400×400 px · peripheral blood film: 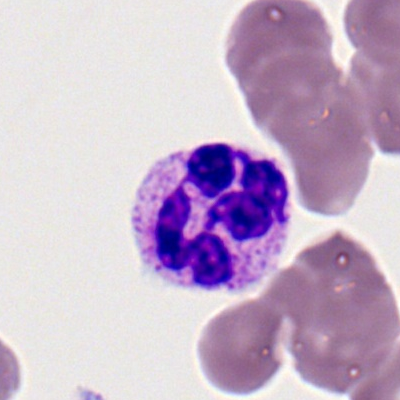
Morphology consistent with a neutrophil (segmented).